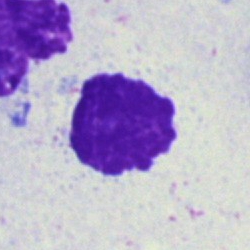

The morphological class is artifact.